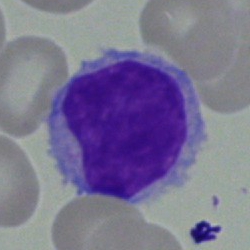
Impression → lymphocyte.